Bone marrow aspirate smear.
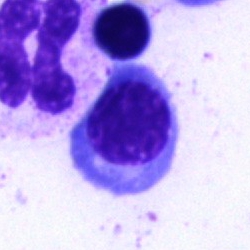Normoblast.